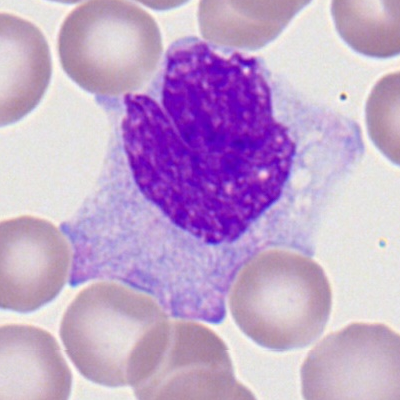
Cell type: monocyte.